Bone marrow aspirate smear — 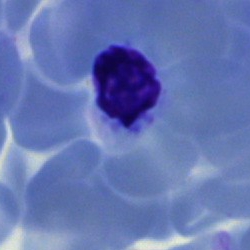Specimen: bone marrow aspirate smear.
Morphological class: artifact.